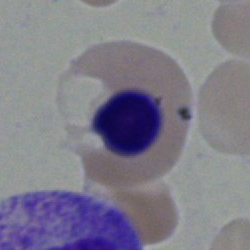
The morphological class is nucleated red blood cell.